Bone marrow aspirate smear.
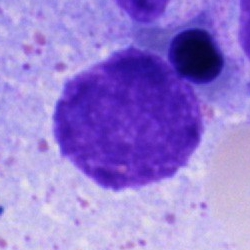
Q: What is shown here?
A: It is an artefact.